Bone marrow aspirate smear: 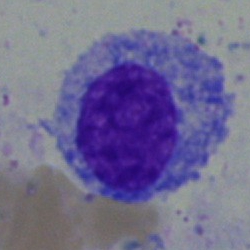

Specimen: bone marrow aspirate smear.
Classification: myelocyte.
Lineage: myeloid.